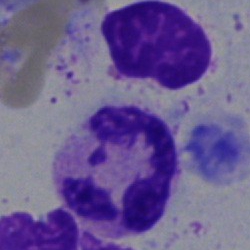
A neutrophil (segmented).